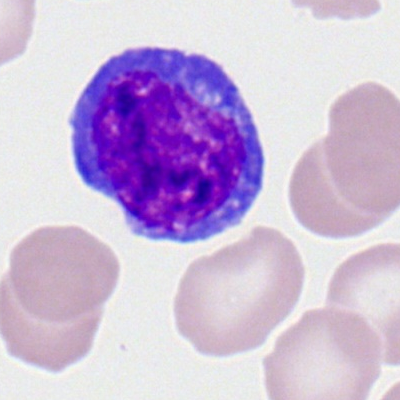
Specimen: peripheral blood film.
Cell: atypical lymphocyte.
Lineage: lymphoid.